Bone marrow aspirate smear; brightfield, 40× oil-immersion objective: 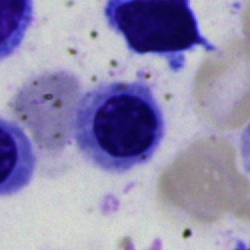 Q: What is the morphological classification of this cell?
A: This is a nucleated red blood cell.